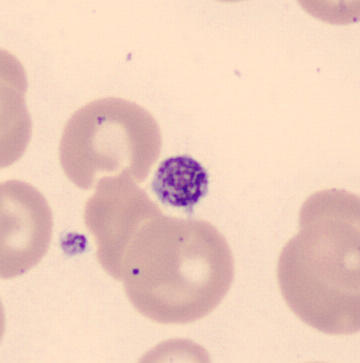

This is a platelet (thrombocyte). Image: Peripheral blood smear. CellaVision DM96.